Bone marrow smear
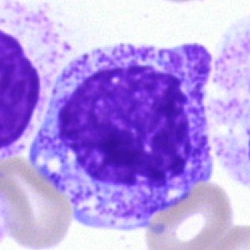 The cell type is myelocyte.